250×250 px. Bone marrow smear:
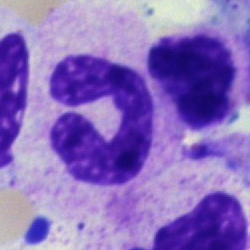 Q: What is shown here?
A: Polymorphonuclear neutrophil.